Peripheral blood smear; MGG stain
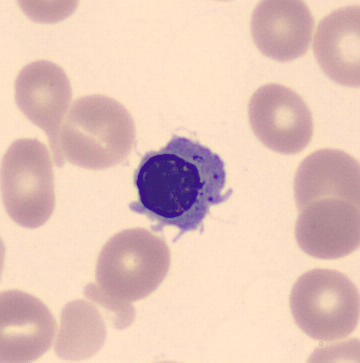Impression → nucleated red cell.